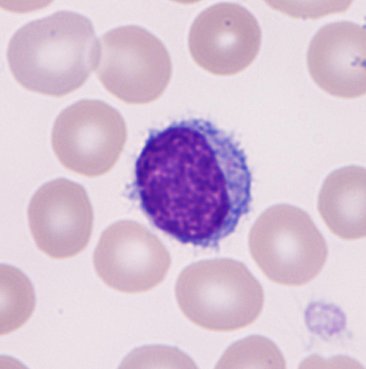
Preparation: 366 by 369 pixels. Peripheral blood smear. Lymphocyte.